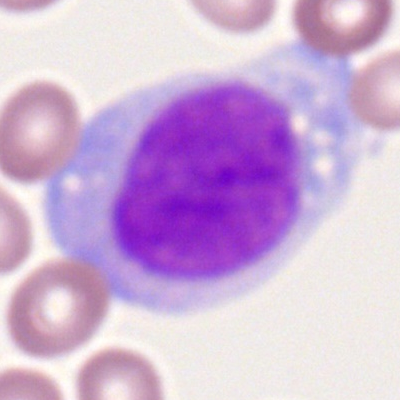

Q: What type of cell is this?
A: A myeloblast.